Bone marrow aspirate smear:
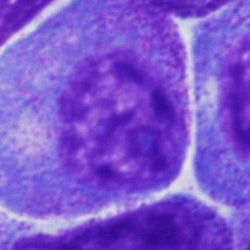

The morphological class is promyelocyte.